Image size 250×250. Bone marrow aspirate smear:
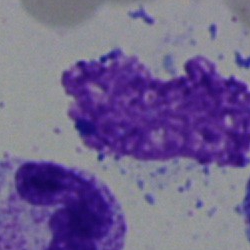

Q: What is shown here?
A: An artifact.